400 by 400 pixels; M8 digital microscope (Precipoint), 100× oil immersion; peripheral blood smear:
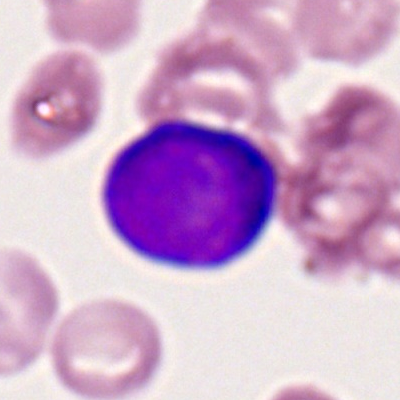Cell type — myeloid blast.